Bone marrow aspirate smear:
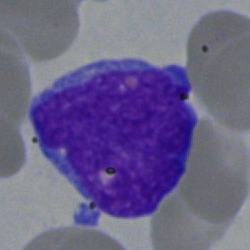
The cell type is blast.